Bone marrow smear. Pappenheim-stained. Cropped around one cell
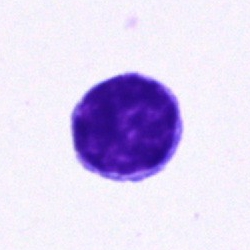
Morphology — lymphocyte.